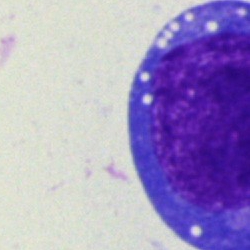

Q: What type of cell is this?
A: It is a blast.